Bone marrow smear
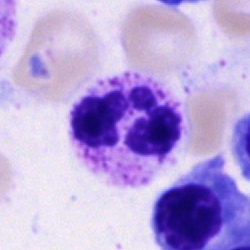 The cell shown is a neutrophil (segmented).